May-Grünwald-Giemsa/Pappenheim stain · brightfield microscopy, 40× oil immersion · bone marrow aspirate smear.
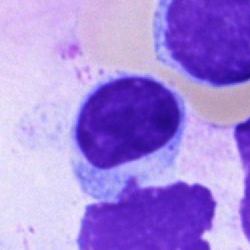
Impression — lymphocyte.